250 by 250 pixels. Bone marrow smear.
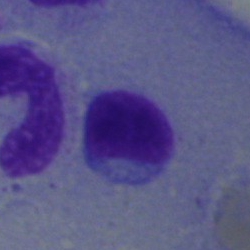Q: What cell is this?
A: A lymphocyte.